May-Grünwald-Giemsa stain; bone marrow smear; 40× objective, oil immersion.
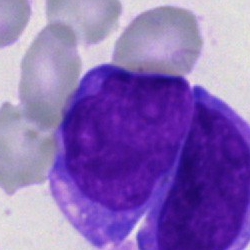Q: What type of cell is this?
A: A blast cell.